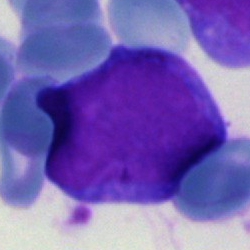

Morphology consistent with a blast.